Bone marrow aspirate smear; image size 250×250.
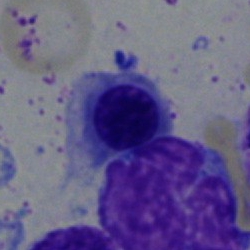 A nucleated red cell.